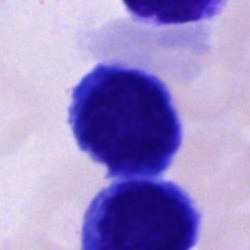
Impression — unidentifiable cell.